Peripheral blood film — 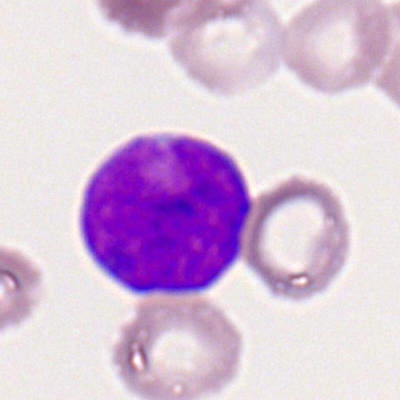A myeloid blast.